Bone marrow aspirate smear · cell of interest centered in the field · 40× objective, oil immersion.
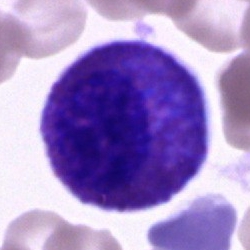 Specimen: bone marrow aspirate smear.
Morphological class: eosinophilic granulocyte.